Bone marrow smear — 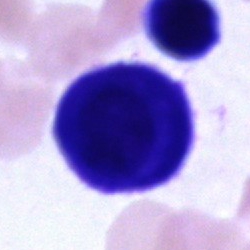Q: Identify the cell.
A: This is a plasma cell.